Peripheral blood film: 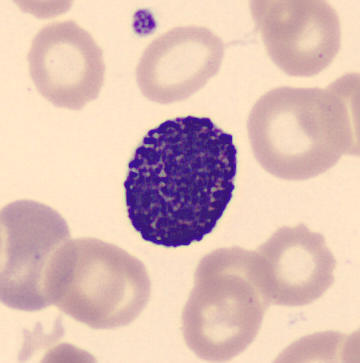

The classification is basophilic granulocyte.